40× oil immersion · bone marrow smear.
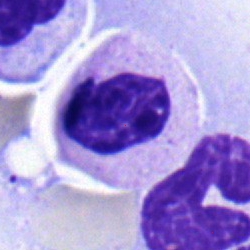 Specimen: bone marrow smear.
Cell: myelocyte.
Lineage: myeloid.